Romanowsky-stained · peripheral blood film
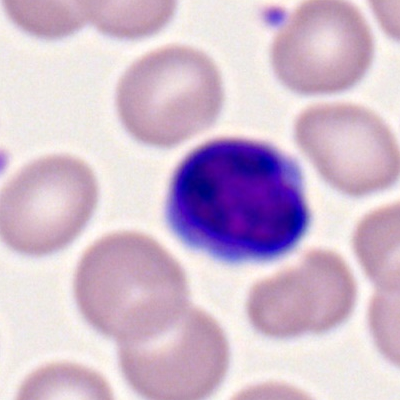 Classification: typical lymphocyte.